Field centered on one cell · bone marrow aspirate smear · MGG-stained.
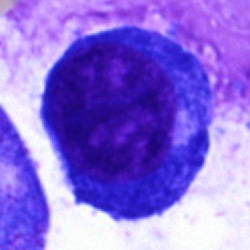Morphology → proerythroblast.